400×400 · peripheral blood smear.
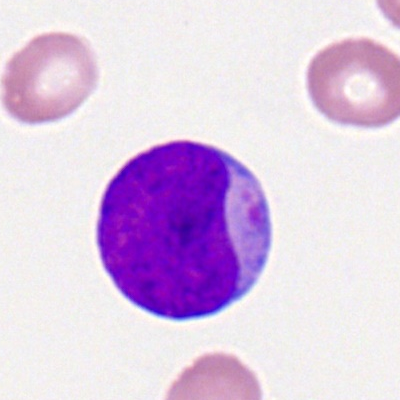A myeloblast.